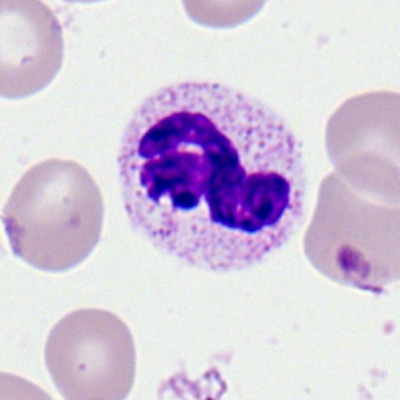 Specimen: peripheral blood smear.
Cell: neutrophil (segmented).
Lineage: myeloid.